250×250; field centered on one cell; bone marrow smear
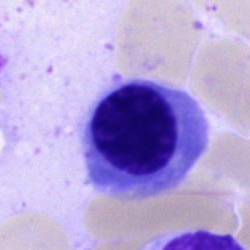

The cell shown is a normoblast.